Bone marrow smear:
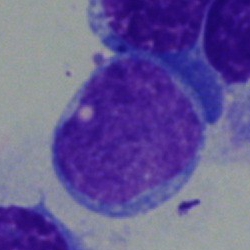 Morphological class: blast.